Bone marrow smear — 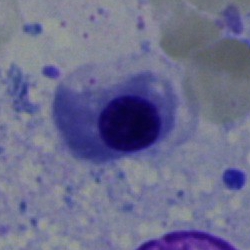Morphological class = erythroblast.